Bone marrow smear. Brightfield, 40× oil-immersion objective
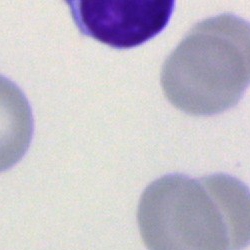

Classification — unidentifiable cell.